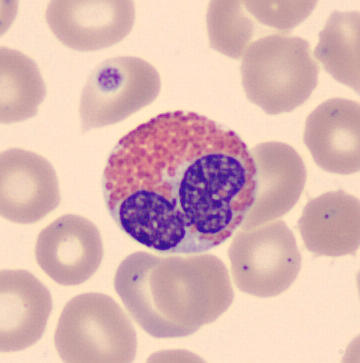 Q: What is shown here?
A: Eosinophil.
Peripheral blood film.